Pappenheim-stained; bone marrow smear.
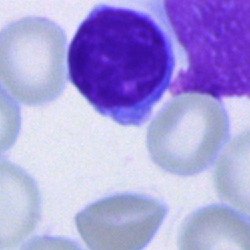

Morphology → lymphocyte.